Pappenheim-stained · bone marrow smear:
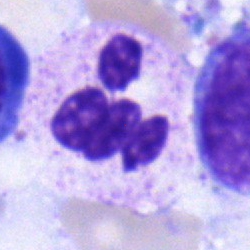 This is a polymorphonuclear neutrophil.